Pappenheim-stained. Bone marrow smear. Single-cell crop — 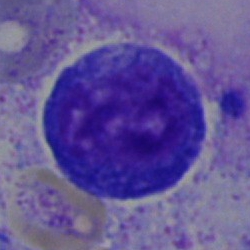

The cell shown is a promyelocyte.